Peripheral blood film; May Grünwald-Giemsa stain; 360 by 363 pixels — 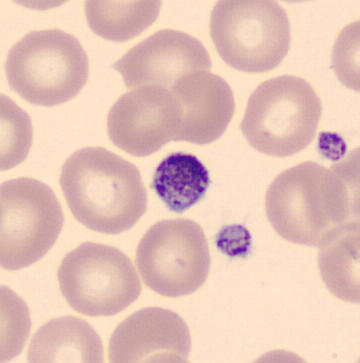
Platelet.